Peripheral blood smear: 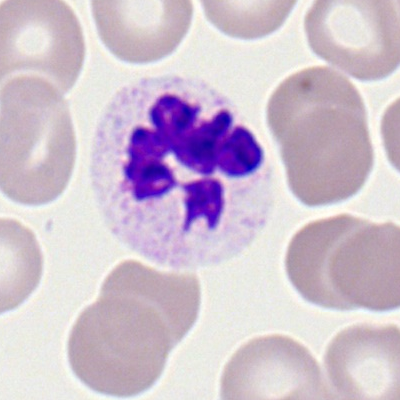

Q: Identify the cell.
A: Neutrophil (segmented).